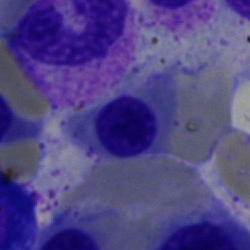

The cell is erythroblast.